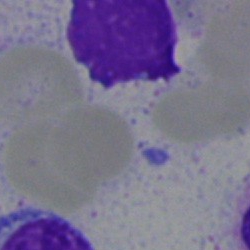
Specimen: bone marrow aspirate smear.
Classification: artifact.